Bone marrow smear.
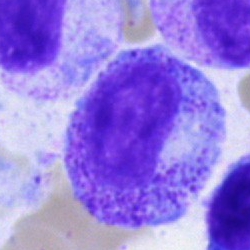Progranulocyte.